Bone marrow smear.
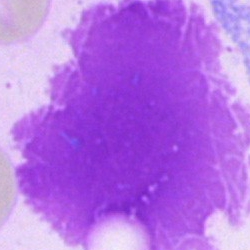
The cell shown is an artefact.